Bone marrow smear.
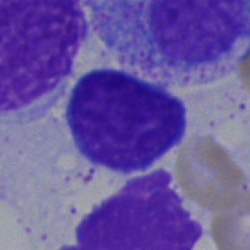Impression — lymphocyte.